Bone marrow smear: 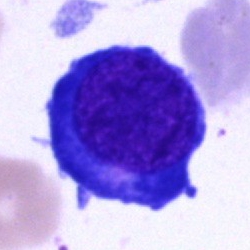

Cell at the center identified as a normoblast.